Bone marrow aspirate smear: 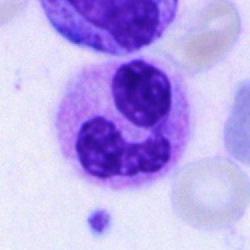

Impression → polymorphonuclear neutrophil.